Field centered on one cell; bone marrow aspirate smear; Pappenheim-stained — 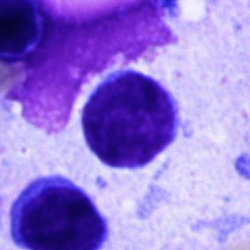 Classification — lymphocyte.